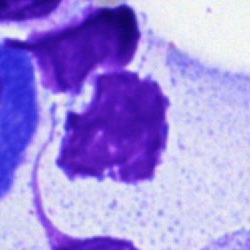 Specimen: bone marrow smear.
Cell: artifact.